Bone marrow smear · 40× oil immersion
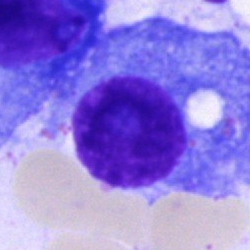
Showing a plasma cell.